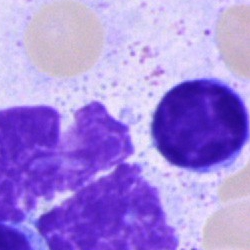Showing a lymphocyte.